Bone marrow smear:
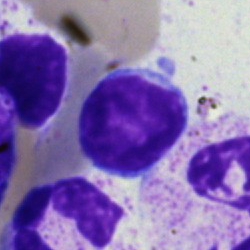 Specimen: bone marrow smear.
Cell type: lymphocyte.